Bone marrow smear: 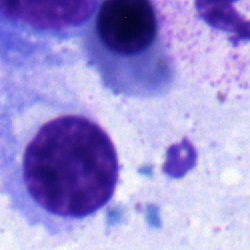 Cell type = nucleated red cell.